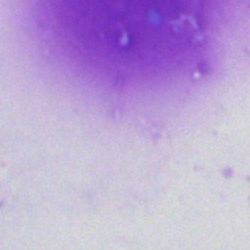{"cell_type": "artifact"}